Bone marrow smear
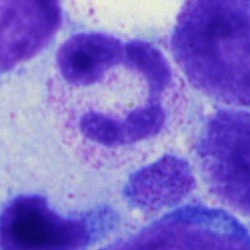Polymorphonuclear neutrophil.